Bone marrow aspirate smear — 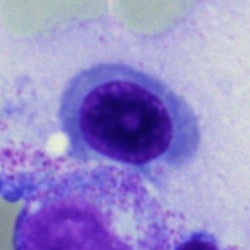 The cell type is nucleated red blood cell.